May-Grünwald-Giemsa/Pappenheim stain. Single-cell crop. Bone marrow aspirate smear.
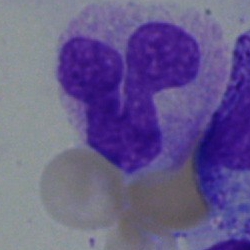

Impression → neutrophil (band).